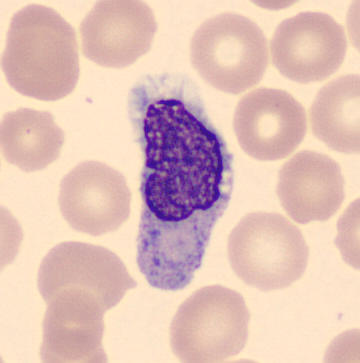 The cell is monocyte.
Preparation: Peripheral blood film.